Bone marrow smear — 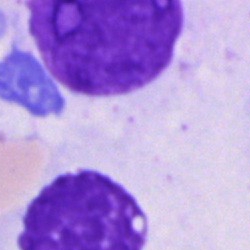

Artefact.